Bone marrow aspirate smear: 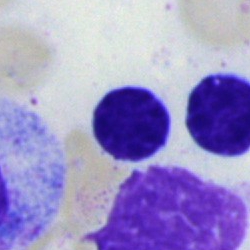
Specimen: bone marrow aspirate smear.
Classification: lymphocyte.